Peripheral blood smear. Romanowsky-stained: 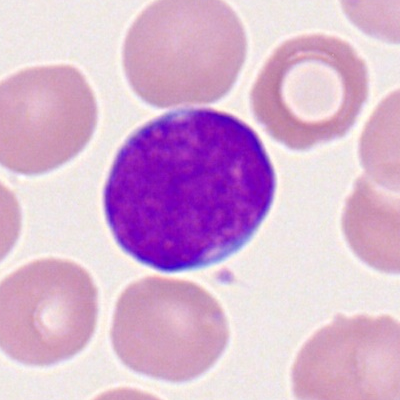
Impression — myeloblast.